Bone marrow aspirate smear; 40× objective, oil immersion; 250×250
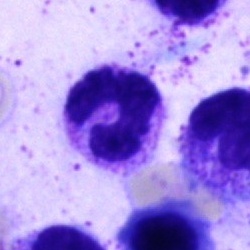
A polymorphonuclear neutrophil.